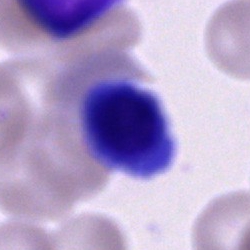

Unidentifiable cell.